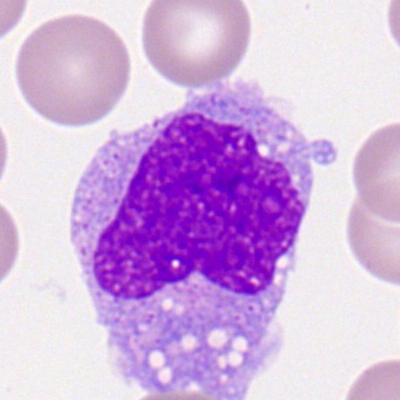Cell — monocyte.